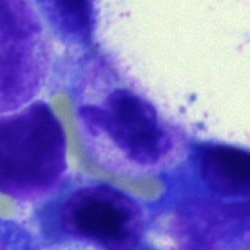 Morphology → neutrophil (segmented).